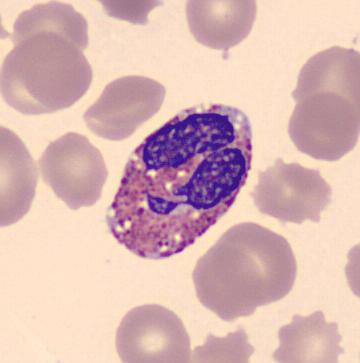 Specimen: peripheral blood film.
Cell type: eosinophil.
Lineage: myeloid.